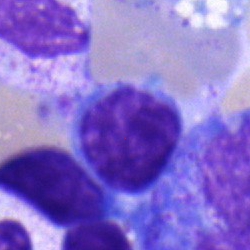 Cell type — lymphocyte.